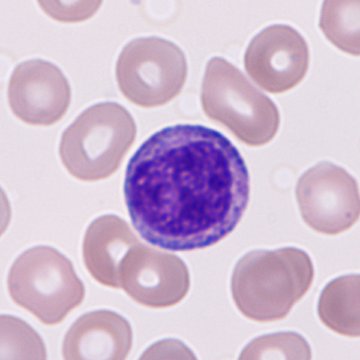 Classification: granulocyte precursor. Preparation: Peripheral blood film; automated cell imaging (CellaVision DM96).